Bone marrow smear; field centered on one cell
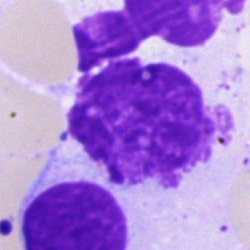

Classification: artefact.